40× objective, oil immersion · bone marrow smear · cell of interest centered in the field
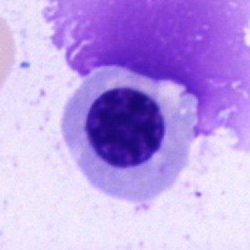 Cell = nucleated red cell.